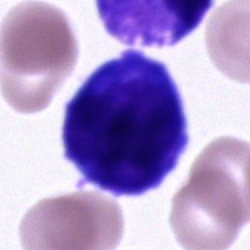
An unidentifiable cell.